Bone marrow smear.
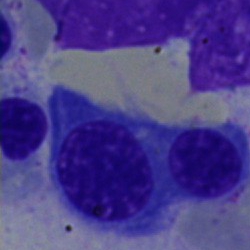This is a nucleated red blood cell.